Bone marrow aspirate smear: 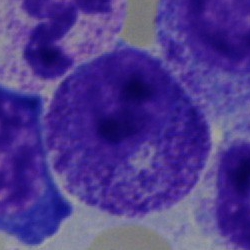Myelocyte.